Cell of interest centered in the field; bone marrow smear: 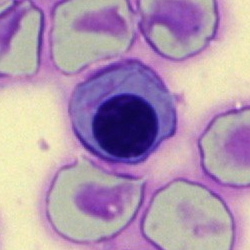
{"cell_type": "nucleated red blood cell"}